Field centered on one cell · bone marrow smear · 250×250 px: 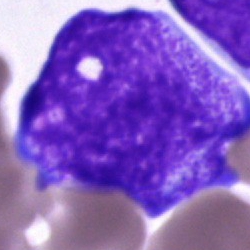Morphological class = progranulocyte.